Field centered on one cell · bone marrow aspirate smear.
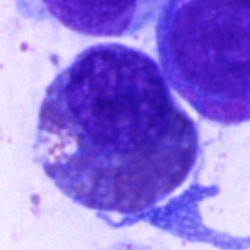
Specimen: bone marrow aspirate smear.
Classification: eosinophilic granulocyte.